Bone marrow smear; Pappenheim-stained — 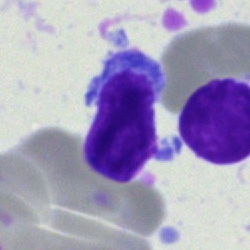Classification — lymphocyte.